Bone marrow aspirate smear
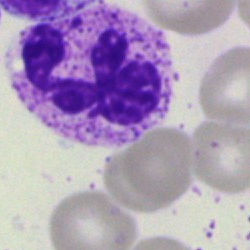
This is a segmented neutrophil.